Cell of interest centered in the field. Bone marrow aspirate smear: 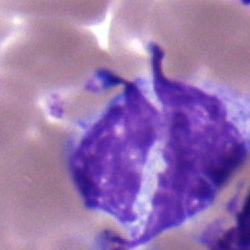 Monocyte.